Bone marrow smear.
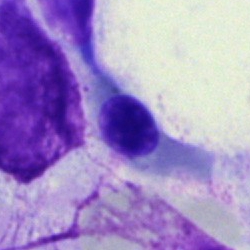 The cell shown is a normoblast.